Brightfield microscopy, 40× oil immersion. Bone marrow smear. Pappenheim-stained
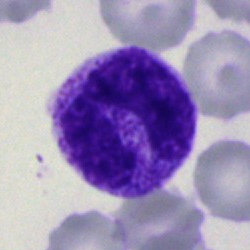

The morphological class is band neutrophil.